250×250 px · bone marrow aspirate smear: 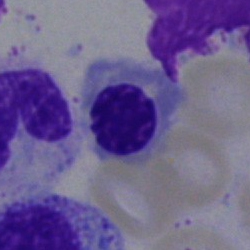 Showing an erythroblast.